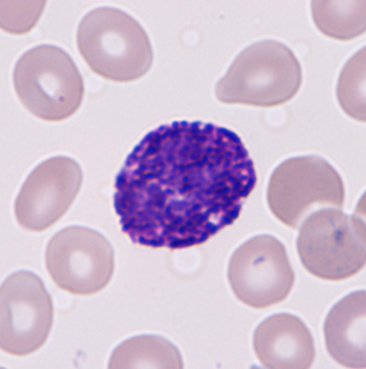 Morphology — basophilic granulocyte.

Acquisition: Peripheral blood smear.